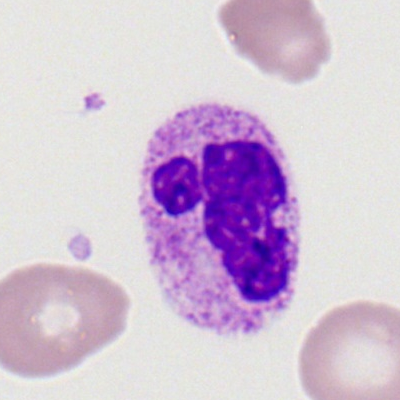The cell type is segmented neutrophil.